Cropped around one cell; May-Grünwald-Giemsa stain; bone marrow aspirate smear: 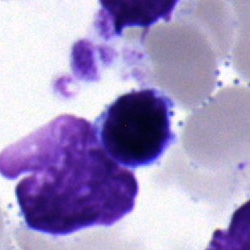 A lymphocyte.